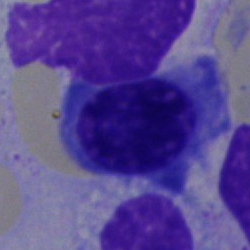

Specimen: bone marrow aspirate smear.
Morphological class: erythroblast.